MGG-stained; single-cell crop; bone marrow smear — 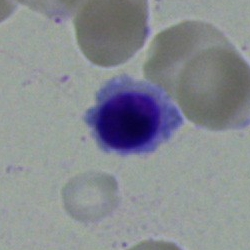

The morphological class is erythroblast.